Bone marrow aspirate smear — 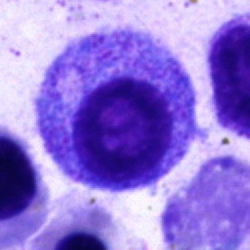
Classification = promyelocyte.